Bone marrow smear
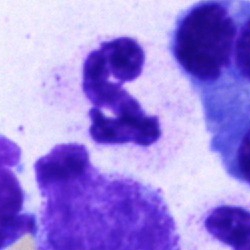
The classification is polymorphonuclear neutrophil.